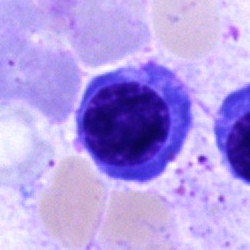
The cell type is normoblast.